Bone marrow smear.
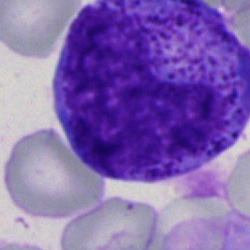
The morphological class is myelocyte.